May-Grünwald-Giemsa/Pappenheim stain · bone marrow aspirate smear:
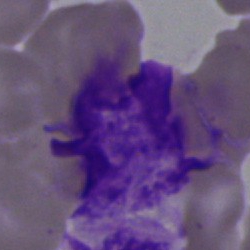

Q: What is shown here?
A: An artefact.